Bone marrow aspirate smear.
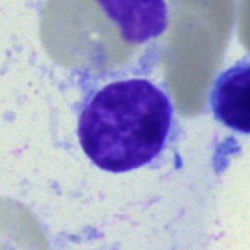
Impression → lymphocyte.